Bone marrow aspirate smear.
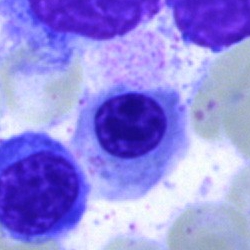

Morphology — normoblast.